Field centered on one cell; bone marrow smear; 250 by 250 pixels.
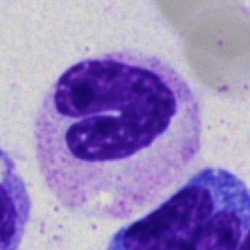 Cell at the center identified as a band neutrophil.